Cell of interest centered in the field · brightfield microscopy, 40× oil immersion · bone marrow aspirate smear.
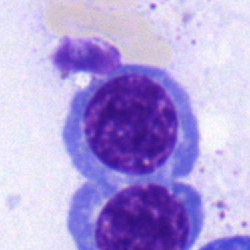
Nucleated red cell.